Bone marrow aspirate smear. 250×250 px: 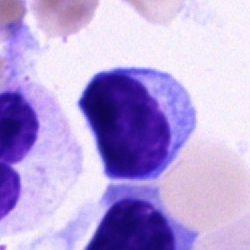The cell shown is a lymphocyte.